MGG-stained; bone marrow smear:
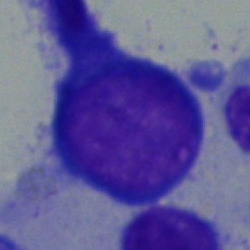
Impression → blast cell.